Bone marrow smear; MGG-stained:
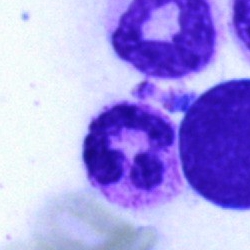
A neutrophil (segmented).